Bone marrow smear — 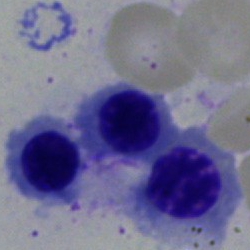

{"cell_type": "nucleated red cell", "lineage": "erythroid"}